Single-cell crop. Bone marrow aspirate smear. Brightfield, 40× oil-immersion objective: 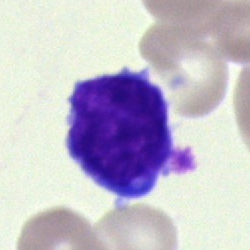

Cell: lymphocyte.